40× oil immersion · bone marrow smear
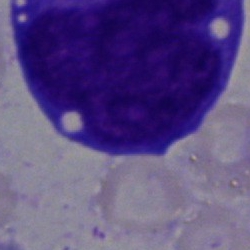 Morphology consistent with a blast cell.